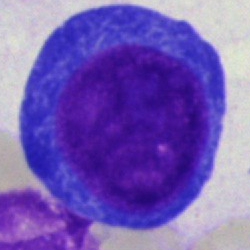 Morphological class = pronormoblast.